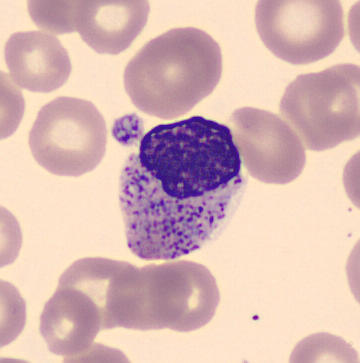
The cell is metamyelocyte.